250×250. Bone marrow smear — 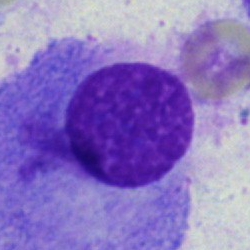Morphological class = artifact.